Bone marrow smear:
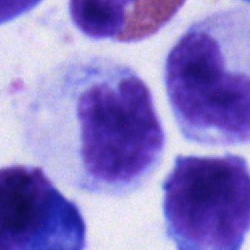
Q: What type of cell is this?
A: A monocyte.